Bone marrow aspirate smear
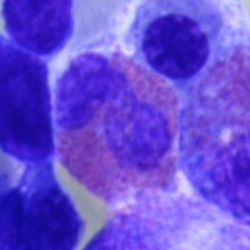
Q: Identify the cell.
A: Eosinophil.